Cell of interest centered in the field · bone marrow smear · May-Grünwald-Giemsa/Pappenheim stain.
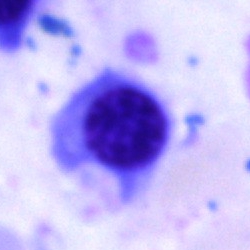
Q: What type of cell is this?
A: This is a normoblast.